Cell of interest centered in the field; bone marrow aspirate smear:
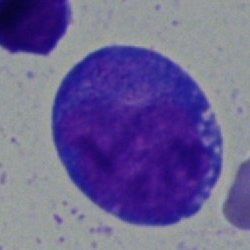Morphological class — promyelocyte.